Single-cell crop · brightfield, 40× oil-immersion objective · bone marrow smear.
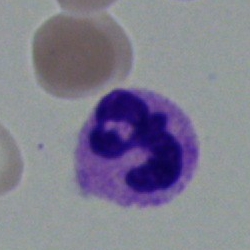Q: Identify the cell.
A: This is a neutrophil (segmented).